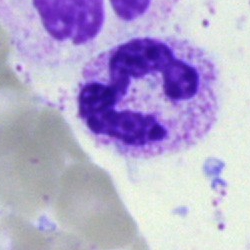 Morphological class — segmented neutrophil.